Cropped around one cell; bone marrow aspirate smear: 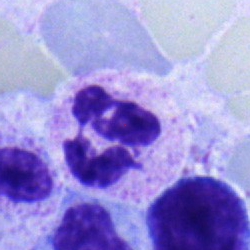Q: What is the morphological classification of this cell?
A: This is a polymorphonuclear neutrophil.